40× objective, oil immersion · May-Grünwald-Giemsa/Pappenheim stain · bone marrow smear: 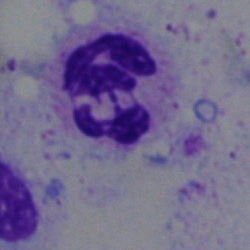
Specimen: bone marrow smear.
Classification: segmented neutrophil.
Lineage: myeloid.